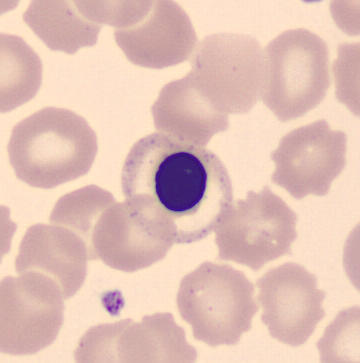

Imaged on a CellaVision DM96 analyser. May-Grünwald-Giemsa-stained. Peripheral blood film.
Morphological class = normoblast.